Bone marrow aspirate smear.
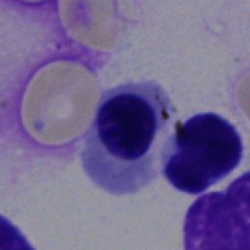
The cell is nucleated red blood cell.